250×250 px · bone marrow aspirate smear:
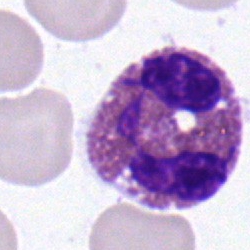

Q: What is the morphological classification of this cell?
A: It is an eosinophilic granulocyte.